Brightfield microscopy, 40× oil immersion. Bone marrow smear. 250×250 — 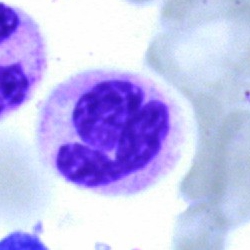Showing a polymorphonuclear neutrophil.